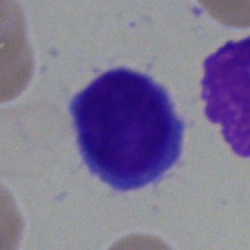Q: What is shown here?
A: Lymphocyte.